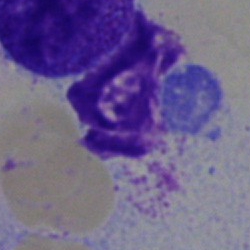Bone marrow smear showing an artifact.